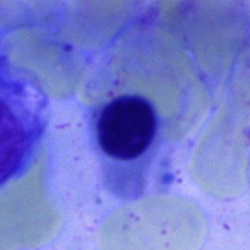Specimen: bone marrow smear.
Cell: normoblast.